Peripheral blood smear. 100× oil immersion. Cropped around one cell: 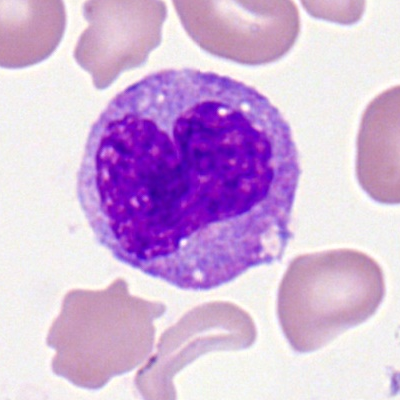
A monocyte.